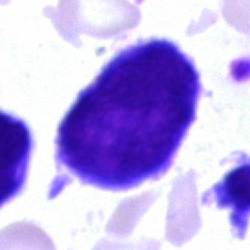
Classification — blast.